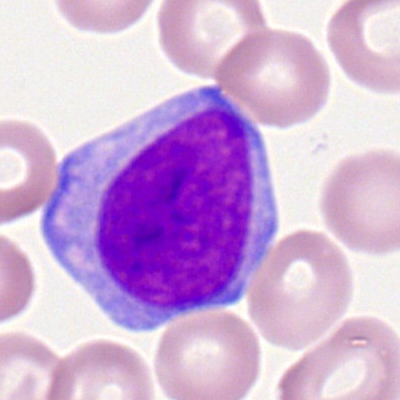 A myeloblast on a peripheral blood smear.